Peripheral blood film: 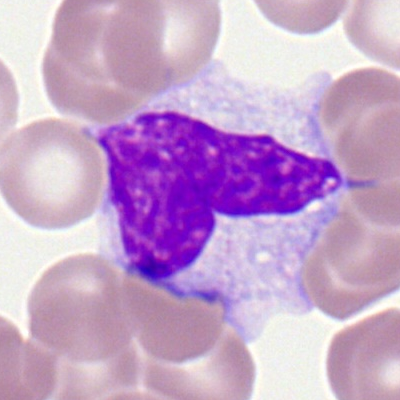The cell shown is a monocyte.